Bone marrow smear. Field centered on one cell. 250 by 250 pixels: 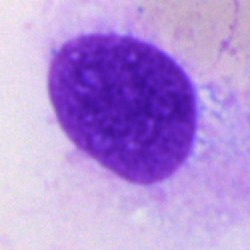 Impression — artefact.